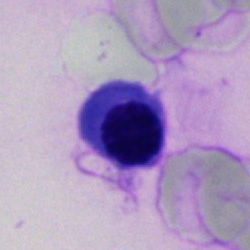
Classification = erythroblast.